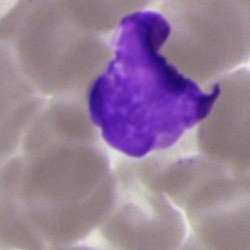 Specimen: bone marrow aspirate smear.
Morphological class: artifact.